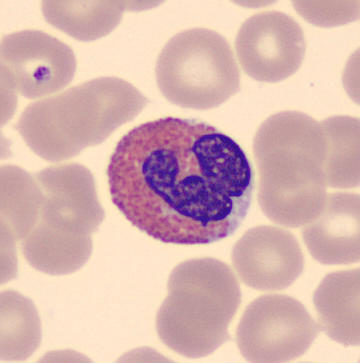
Peripheral blood smear.

The cell is eosinophilic granulocyte.